Bone marrow smear:
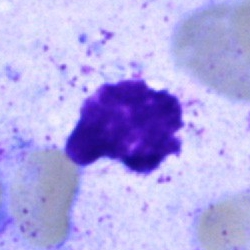The cell shown is an artefact.